Bone marrow aspirate smear
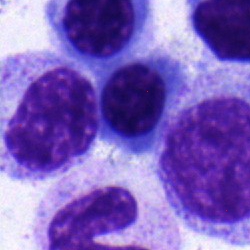Cell = myelocyte.